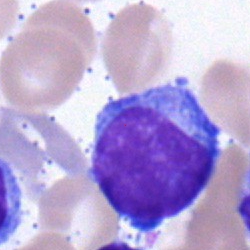
Specimen: bone marrow aspirate smear.
Cell type: lymphocyte.
Lineage: lymphoid.